Peripheral blood smear.
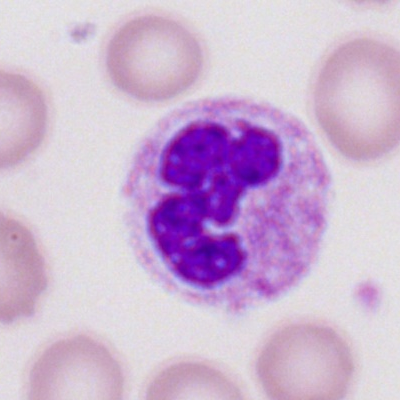
This is a segmented neutrophil.